Bone marrow aspirate smear.
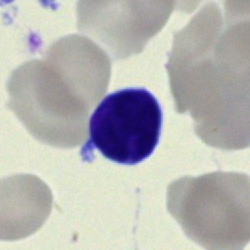
{"cell_type": "lymphocyte", "lineage": "lymphoid"}